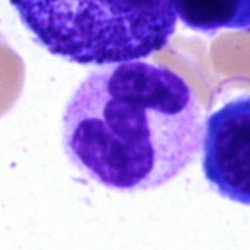
Specimen: bone marrow smear.
Morphological class: segmented neutrophil.
Lineage: myeloid.